Peripheral blood film — 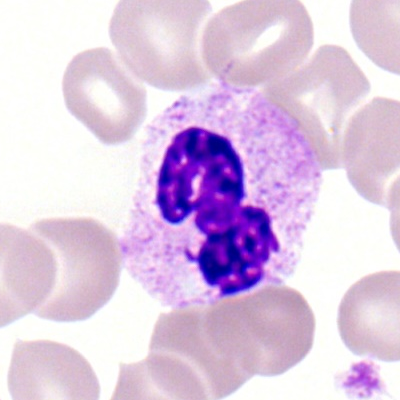Specimen: peripheral blood smear.
Morphological class: polymorphonuclear neutrophil.
Lineage: myeloid.